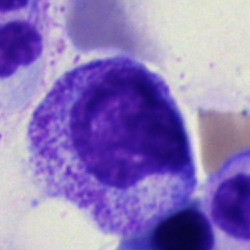 Q: What type of cell is this?
A: This is a myelocyte.